Bone marrow smear.
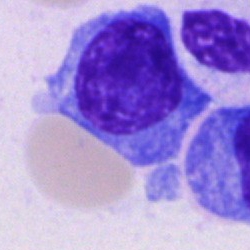
Classification: plasma cell.